Bone marrow smear
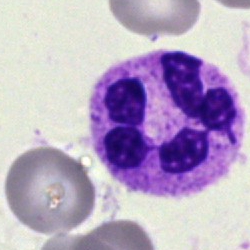A segmented neutrophil.